Bone marrow aspirate smear:
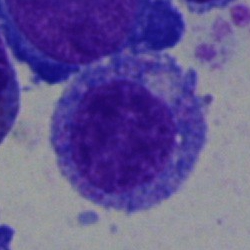
{"cell_type": "progranulocyte", "lineage": "myeloid"}